Peripheral blood film:
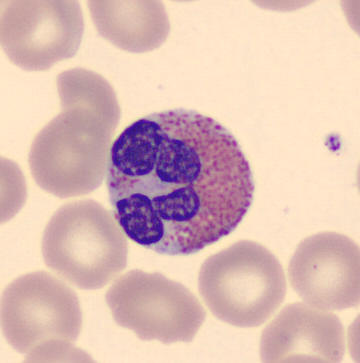
Cell — eosinophilic granulocyte.